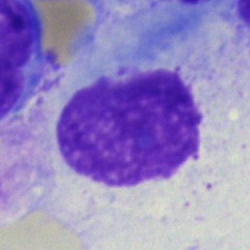The cell type is artefact.